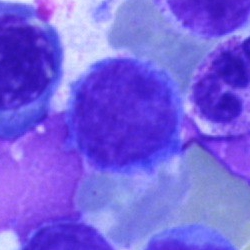{"cell_type": "lymphocyte"}